Bone marrow aspirate smear:
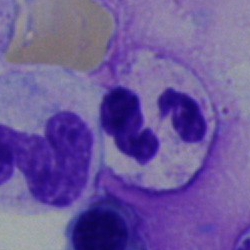Q: What is shown here?
A: Segmented neutrophil.